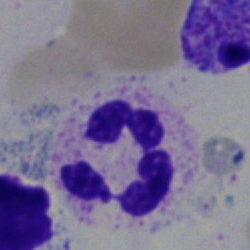

A segmented neutrophil on a bone marrow smear.